May-Grünwald-Giemsa stain; bone marrow aspirate smear: 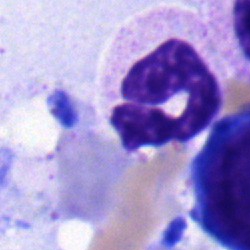

Cell at the center identified as a segmented neutrophil.